250 by 250 pixels; bone marrow aspirate smear — 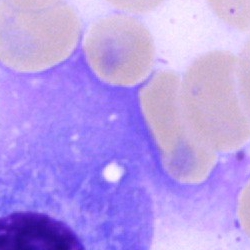 Morphological class — plasma cell.